Bone marrow aspirate smear: 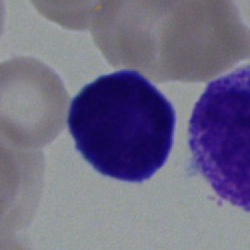
The morphological class is lymphocyte.